Bone marrow aspirate smear:
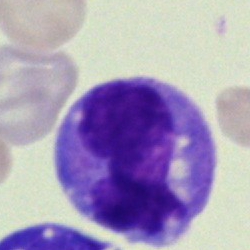 Cell at the center identified as a monocyte.